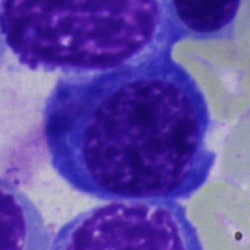

Nucleated red blood cell.